Bone marrow smear:
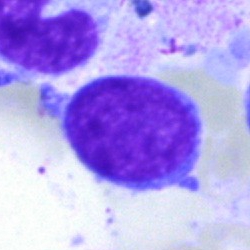The morphological class is blast cell.